Peripheral blood film
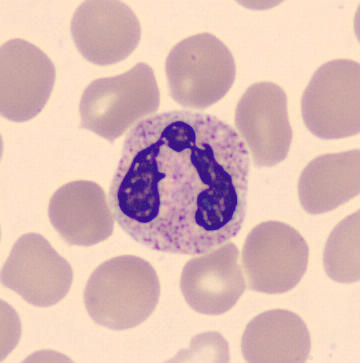 {"cell_type": "segmented neutrophil", "lineage": "myeloid"}